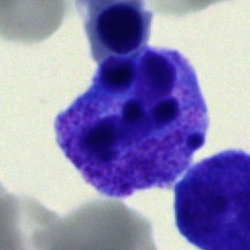
Q: What cell is this?
A: An unidentifiable cell.